Bone marrow aspirate smear: 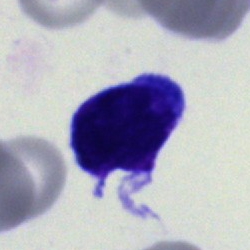

A blast.